Bone marrow smear
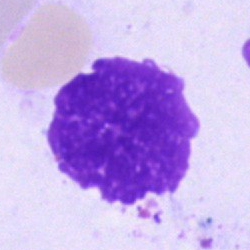

Q: What is shown here?
A: An artefact.